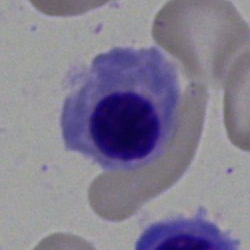Cell = erythroblast.